Bone marrow smear; brightfield microscopy, 40× oil immersion:
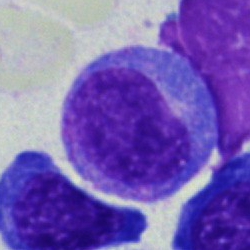

Cell: blast cell.